Bone marrow aspirate smear
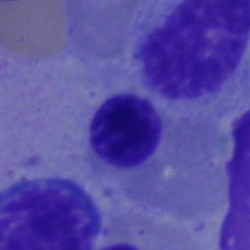 Showing a nucleated red cell.